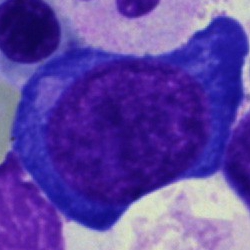

A pronormoblast on a bone marrow smear.